Bone marrow aspirate smear:
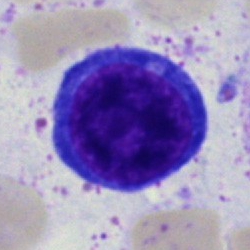Cell at the center identified as a normoblast.